Bone marrow smear: 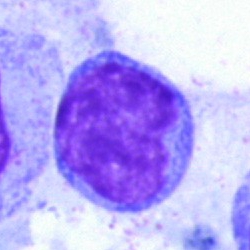 Cell at the center identified as a lymphocyte.